Bone marrow aspirate smear.
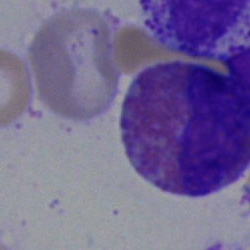Impression — eosinophil.